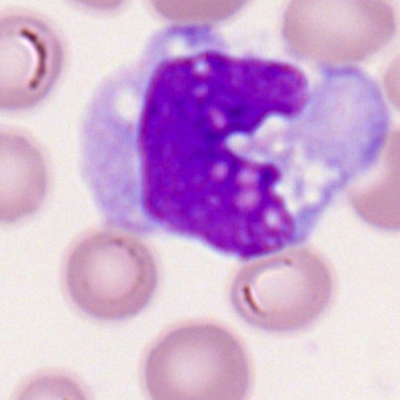
Impression → monocyte.